Bone marrow aspirate smear
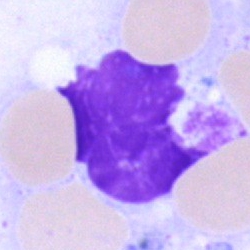Showing an artifact.